Bone marrow smear:
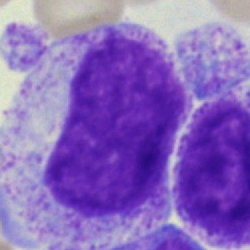 Specimen: bone marrow smear.
Classification: promyelocyte.
Lineage: myeloid.